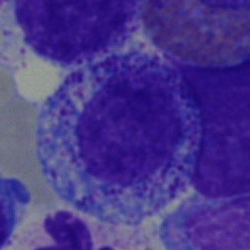
A myelocyte on a bone marrow smear.